Single-cell crop. Bone marrow smear. MGG-stained:
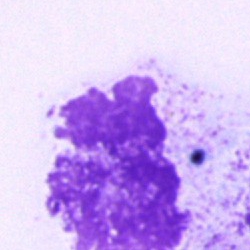

Classification = artefact.